Bone marrow aspirate smear. Brightfield microscopy, 40× oil immersion. Cell of interest centered in the field:
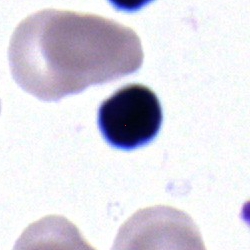Impression — lymphocyte.